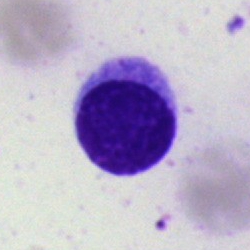

Bone marrow aspirate smear, cell at the center — lymphocyte.